Bone marrow smear:
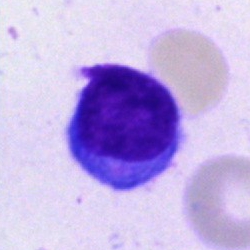
Specimen: bone marrow aspirate smear.
Classification: lymphocyte.